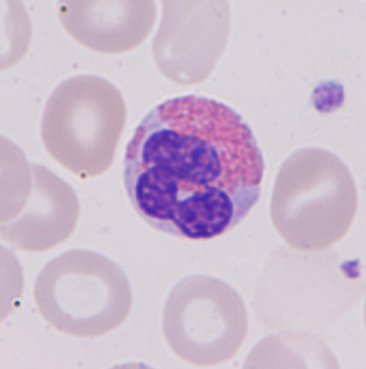

Peripheral blood film. Q: Identify the cell.
A: An eosinophilic granulocyte.